Peripheral blood film.
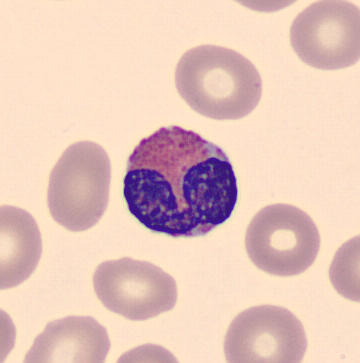
Cell type = eosinophil.